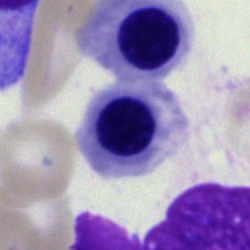
Erythroblast.